Bone marrow smear:
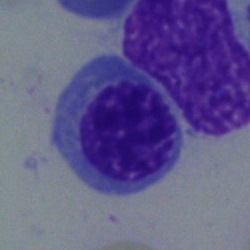
Specimen: bone marrow smear.
Morphological class: nucleated red blood cell.